Bone marrow aspirate smear — 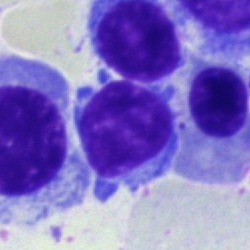 A lymphocyte.